Bone marrow aspirate smear: 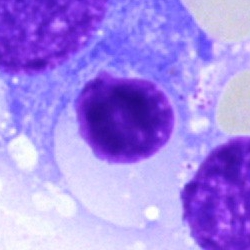Q: What is shown here?
A: An artefact.